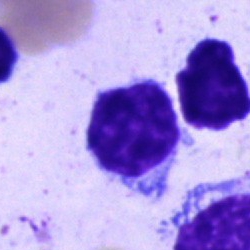 Q: What is the morphological classification of this cell?
A: Lymphocyte.